Bone marrow aspirate smear: 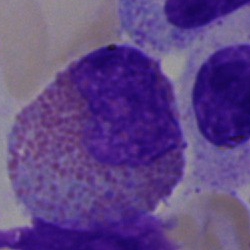 Q: What is shown here?
A: It is an eosinophilic granulocyte.